May-Grünwald-Giemsa/Pappenheim stain; bone marrow aspirate smear — 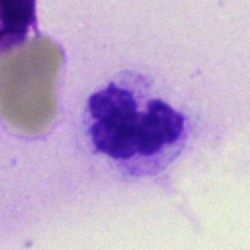Q: Identify the cell.
A: This is a neutrophil (segmented).